Bone marrow smear.
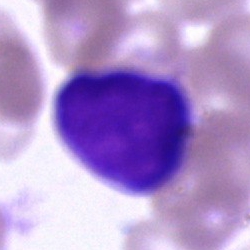 Specimen: bone marrow smear.
Classification: blast cell.